Brightfield microscopy, 40× oil immersion · bone marrow smear · MGG-stained: 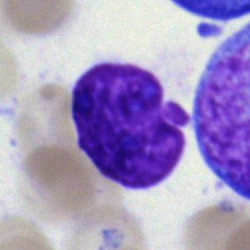 Specimen: bone marrow smear.
Morphological class: artefact.